Bone marrow aspirate smear:
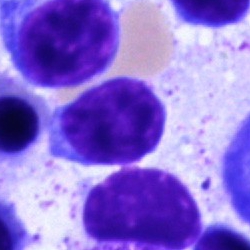A lymphocyte.